Bone marrow smear: 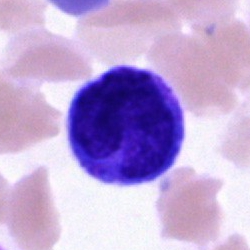 A monocyte.